40× objective, oil immersion; bone marrow smear — 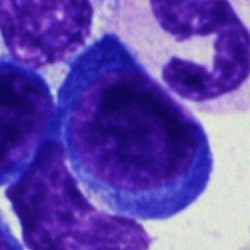 Q: What is shown here?
A: It is an erythroblast.